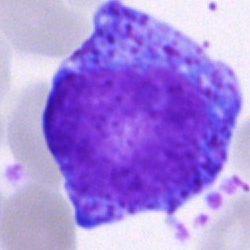

Cell type = promyelocyte.